Bone marrow aspirate smear:
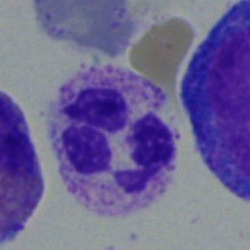

Showing a polymorphonuclear neutrophil.